100× objective, oil immersion; peripheral blood film; cropped around one cell: 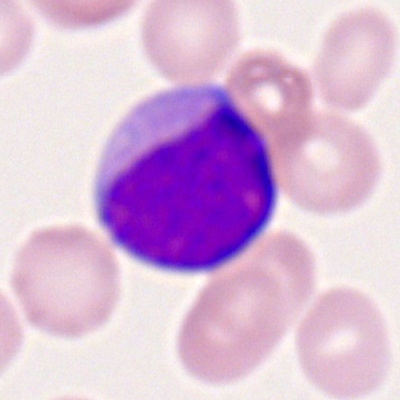Showing a myeloblast.